Bone marrow aspirate smear — 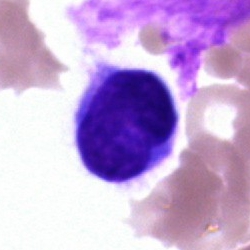 Specimen: bone marrow aspirate smear.
Classification: lymphocyte.
Lineage: lymphoid.